Bone marrow aspirate smear
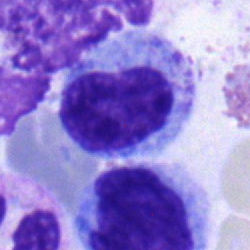A metamyelocyte.